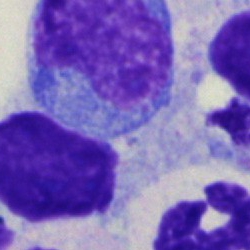

An unidentifiable cell.